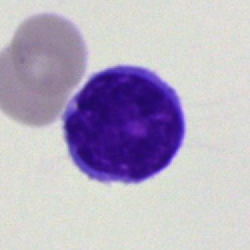This is a lymphocyte.